Bone marrow smear — 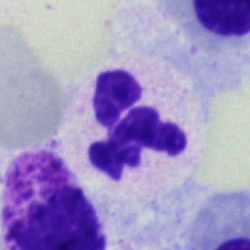

{"cell_type": "segmented neutrophil"}